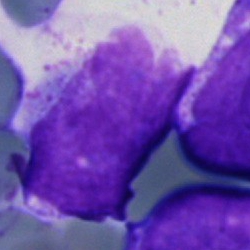
Showing a blast cell.